Bone marrow aspirate smear: 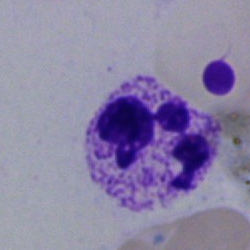 Cell: segmented neutrophil.